Bone marrow aspirate smear — 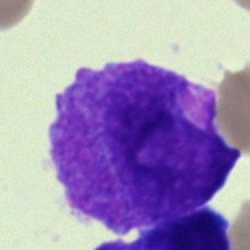Q: What is shown here?
A: It is a blast.